Bone marrow smear; May-Grünwald-Giemsa stain; cell of interest centered in the field.
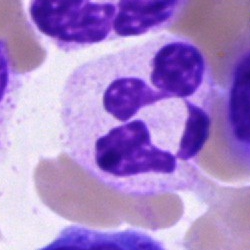The cell type is neutrophil (segmented).